Bone marrow aspirate smear:
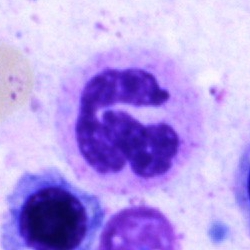

Showing a polymorphonuclear neutrophil.